MGG-stained. 250×250. Bone marrow aspirate smear:
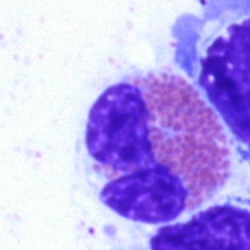

Q: What type of cell is this?
A: This is an eosinophilic granulocyte.